Brightfield microscopy, 40× oil immersion · bone marrow smear: 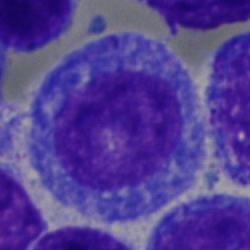

Q: Identify the cell.
A: It is a progranulocyte.